Bone marrow smear:
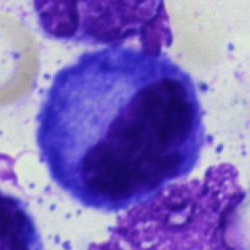The cell shown is a promyelocyte.